Bone marrow aspirate smear. Cell of interest centered in the field:
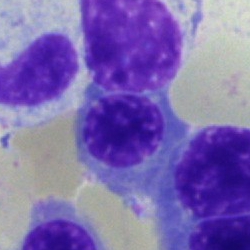

{"cell_type": "normoblast"}